Bone marrow aspirate smear; brightfield microscopy, 40× oil immersion; 250×250 px.
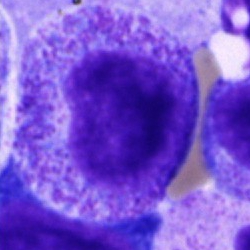Classification — progranulocyte.